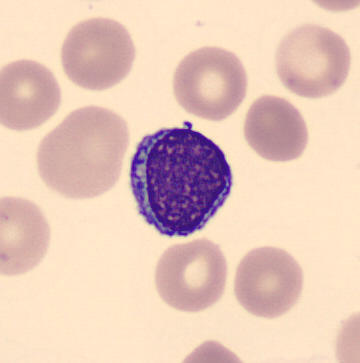
Morphology → lymphocyte.